Brightfield, 40× oil-immersion objective; bone marrow smear; MGG-stained:
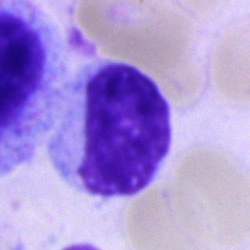Morphology — lymphocyte.